Bone marrow smear. Field centered on one cell
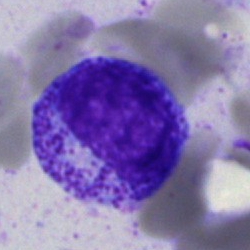 Morphology consistent with a myelocyte.